Bone marrow aspirate smear
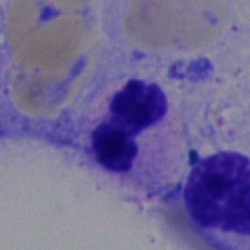

Cell: segmented neutrophil.